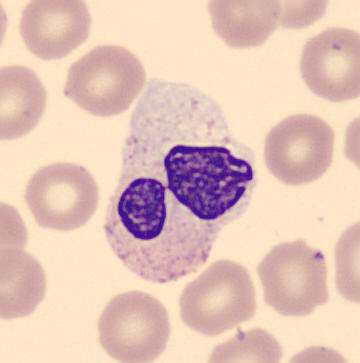Showing a segmented neutrophil.

Acquisition: Peripheral blood film.